Bone marrow smear; MGG-stained.
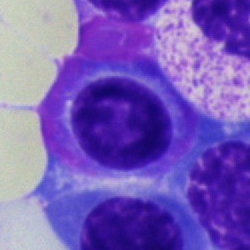 Q: What cell is this?
A: A plasma cell.